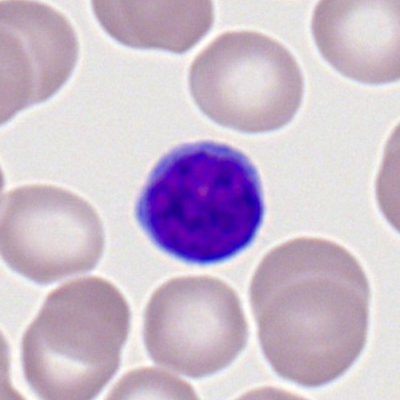
A lymphocyte on a peripheral blood smear.